100× oil immersion. Peripheral blood smear: 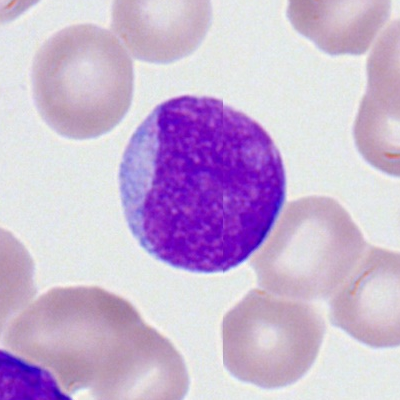
Showing a myeloid blast.